Brightfield, 40× oil-immersion objective. Bone marrow aspirate smear:
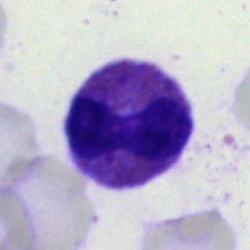

Cell type — eosinophilic granulocyte.